Bone marrow smear.
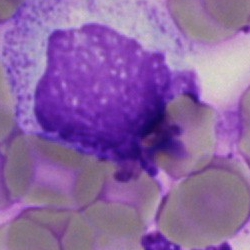

An artifact.